Bone marrow smear
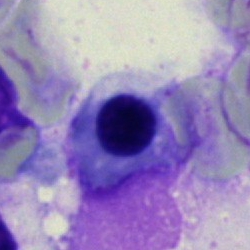
Q: Identify the cell.
A: This is a normoblast.